Bone marrow smear: 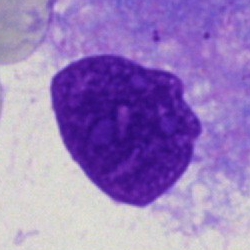
Q: What is shown here?
A: Artefact.